Bone marrow smear:
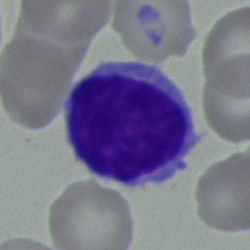

Showing a lymphocyte.